Bone marrow aspirate smear: 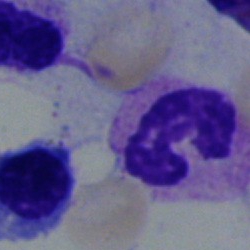 Specimen: bone marrow smear.
Classification: band neutrophil.